Bone marrow smear · MGG-stained · 250×250.
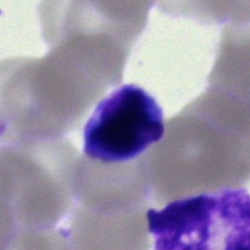Morphological class — lymphocyte.